Bone marrow aspirate smear
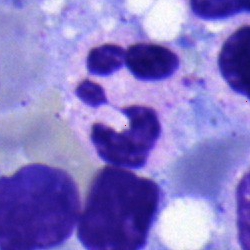
Classification: neutrophil (segmented).